Peripheral blood smear
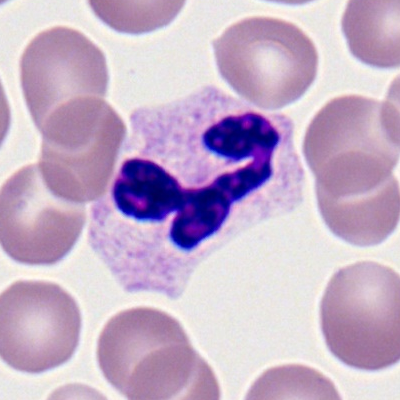

Cell type: segmented neutrophil.